Peripheral blood film — 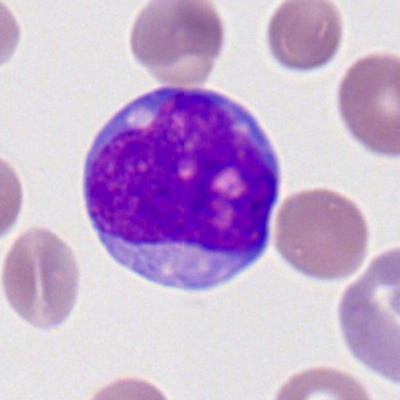A myeloid blast.